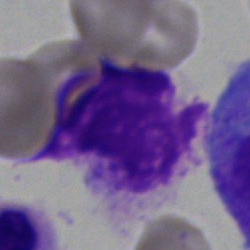 Specimen: bone marrow smear.
Classification: artefact.